Bone marrow smear:
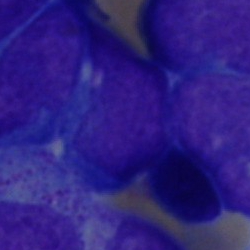 Q: Which cell type is shown here?
A: A blast.